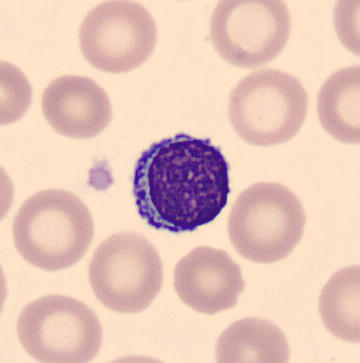

Peripheral blood smear.

Morphology consistent with a lymphocyte.